250×250 px · bone marrow smear · single-cell crop.
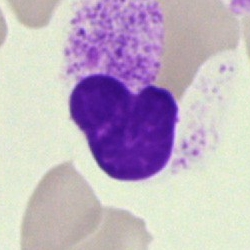 Q: What is shown here?
A: This is an artefact.